Cropped around one cell. Peripheral blood film
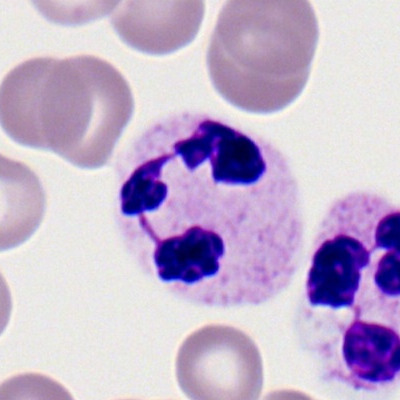 Morphology consistent with a neutrophil (segmented).